Peripheral blood film: 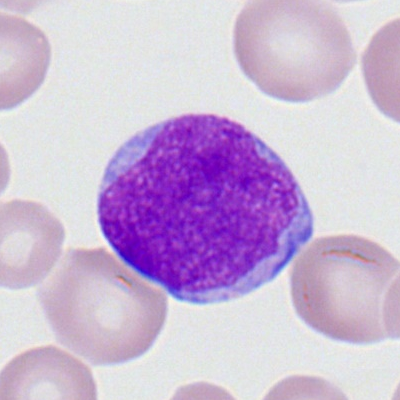
Myeloid blast.